Bone marrow smear:
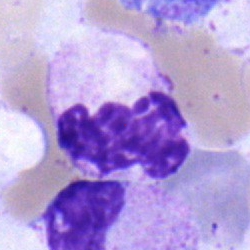Cell type: polymorphonuclear neutrophil.